Bone marrow aspirate smear: 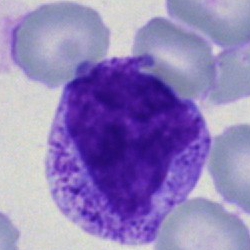
Specimen: bone marrow aspirate smear.
Cell type: myelocyte.